Bone marrow smear.
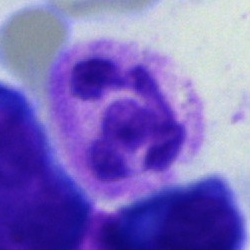 Classification — polymorphonuclear neutrophil.